Bone marrow smear:
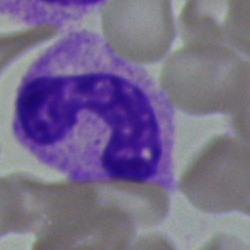Specimen: bone marrow smear.
Morphological class: band neutrophil.
Lineage: myeloid.